Bone marrow aspirate smear — 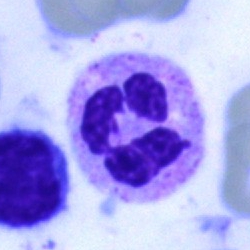 Morphology consistent with a neutrophil (segmented).